Bone marrow aspirate smear.
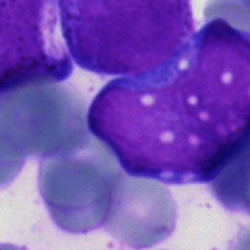
The cell shown is a blast.